Bone marrow aspirate smear. Pappenheim-stained. Cell of interest centered in the field: 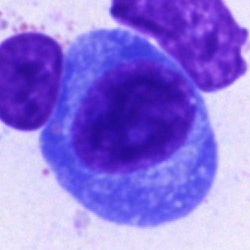
Morphology consistent with a plasmacyte.